Bone marrow aspirate smear.
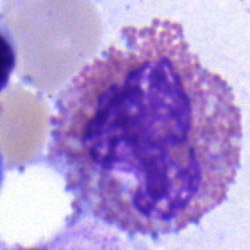

Q: What type of cell is this?
A: An eosinophilic granulocyte.